Bone marrow smear — 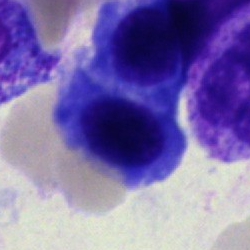

An erythroblast.